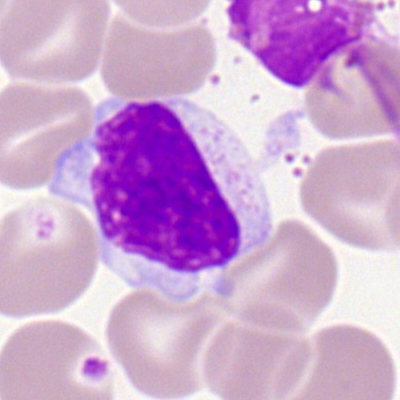Classification — lymphocyte.